40× objective, oil immersion; May-Grünwald-Giemsa/Pappenheim stain; bone marrow aspirate smear — 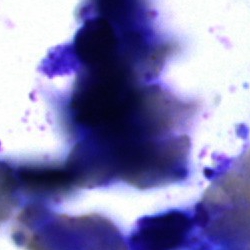

An artifact.